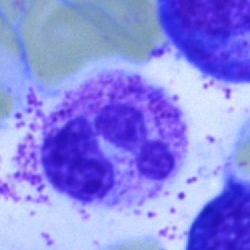 Bone marrow aspirate smear, cell at the center — segmented neutrophil.